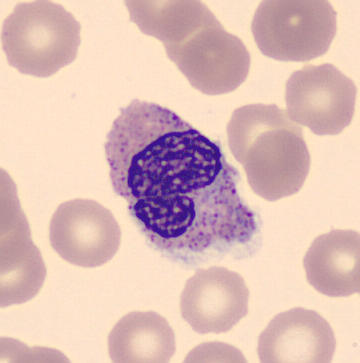 Peripheral blood film; single-cell crop.
Cell — metamyelocyte.